250×250 · bone marrow aspirate smear — 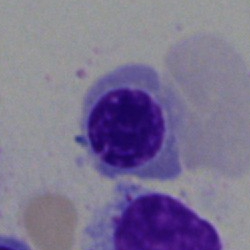This is a nucleated red cell.